Bone marrow smear.
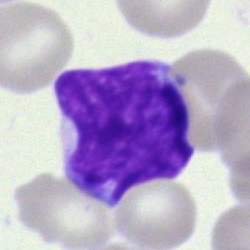

Classification = blast cell.